Peripheral blood film
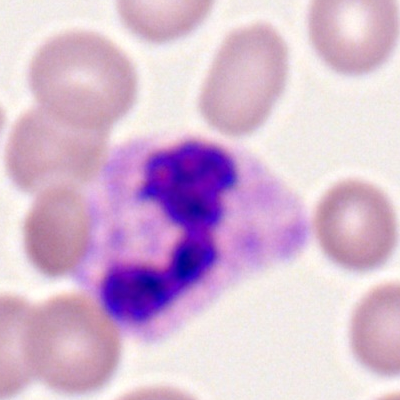 Specimen: peripheral blood film.
Classification: polymorphonuclear neutrophil.
Lineage: myeloid.